Bone marrow aspirate smear — 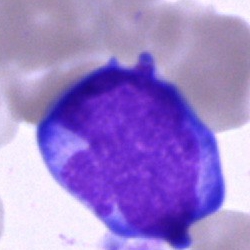
This is a blast.